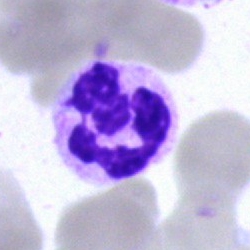

Classification — segmented neutrophil.